Bone marrow smear
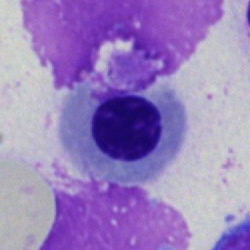 Q: Identify the cell.
A: It is a nucleated red cell.